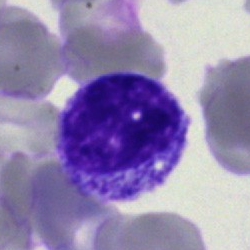

A myelocyte.